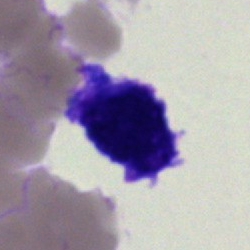Cell at the center identified as an artefact.